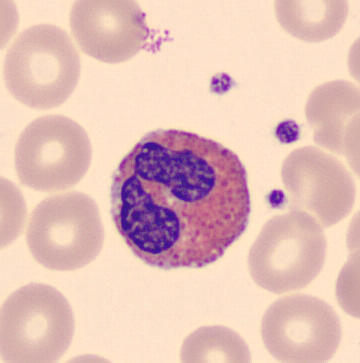 Cell: eosinophil.